Bone marrow smear.
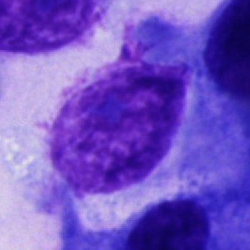
An other cell type.